Bone marrow smear — 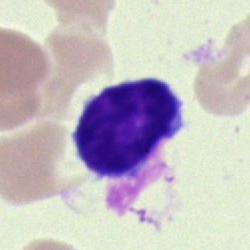 Specimen: bone marrow smear.
Cell type: lymphocyte.
Lineage: lymphoid.